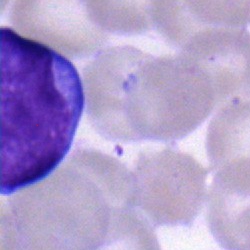 This is a lymphocyte.